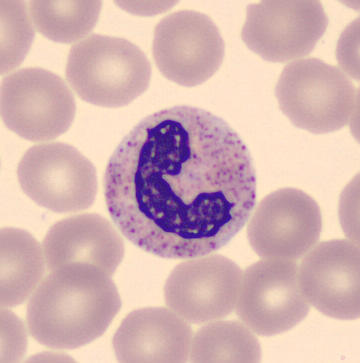

Q: What cell is this?
A: Polymorphonuclear neutrophil.

Peripheral blood film.